Bone marrow aspirate smear — 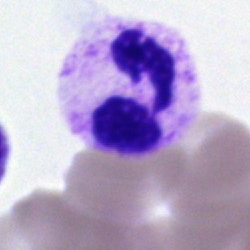
Cell type — segmented neutrophil.